Bone marrow smear: 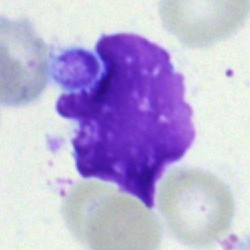 Specimen: bone marrow smear.
Morphological class: artefact.